Peripheral blood film. Field centered on one cell.
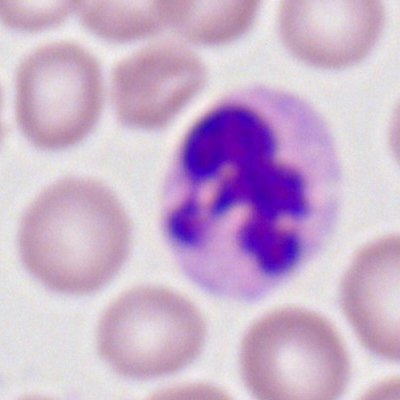

Classification — segmented neutrophil.